Bone marrow smear: 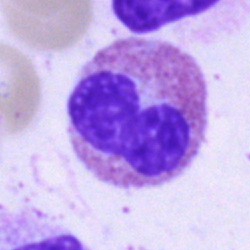 Specimen: bone marrow aspirate smear.
Cell type: eosinophil.
Lineage: myeloid.